400×400. Peripheral blood smear:
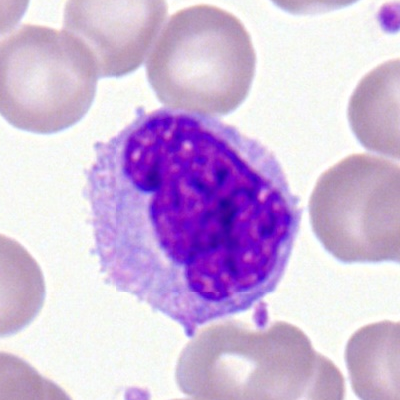
Specimen: peripheral blood film.
Morphological class: monocyte.
Lineage: myeloid.